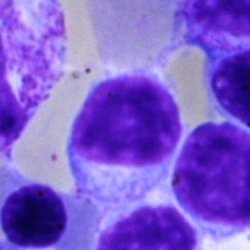
Morphological class = lymphocyte.